Bone marrow smear.
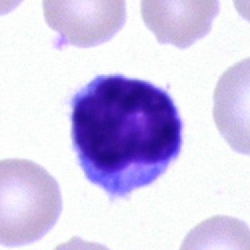

Q: Which cell type is shown here?
A: Lymphocyte.